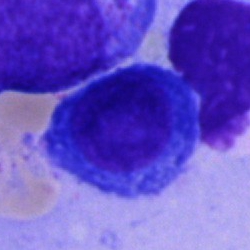Impression — plasmacyte.